Bone marrow aspirate smear: 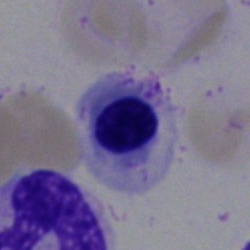

A nucleated red blood cell.